Brightfield, 40× oil-immersion objective; field centered on one cell; bone marrow aspirate smear.
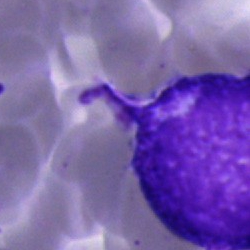
Morphology — artefact.